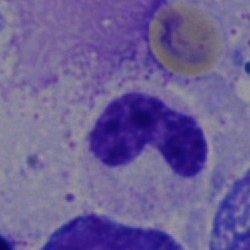 Cell: band-form neutrophil.